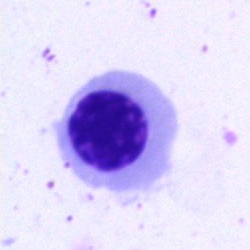The cell shown is an erythroblast.